Bone marrow smear. Brightfield microscopy, 40× oil immersion. May-Grünwald-Giemsa/Pappenheim stain — 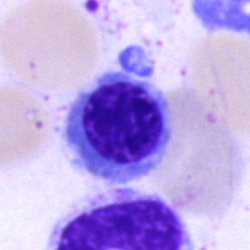Cell = nucleated red blood cell.